40× objective, oil immersion; bone marrow aspirate smear
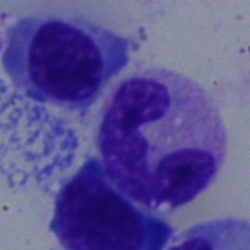Impression — polymorphonuclear neutrophil.